Bone marrow aspirate smear; May-Grünwald-Giemsa stain; 40× oil immersion
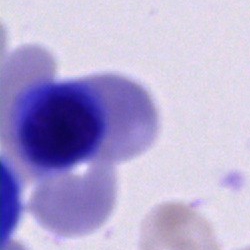

Cell: nucleated red blood cell.